Bone marrow aspirate smear.
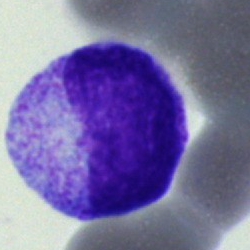Specimen: bone marrow aspirate smear.
Classification: promyelocyte.